Peripheral blood smear — 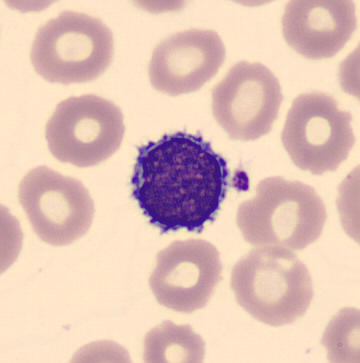 Cell type — lymphocyte.